Bone marrow aspirate smear: 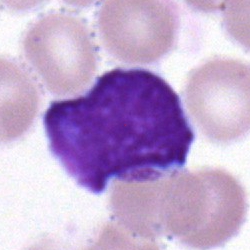
Classification: lymphocyte.